Bone marrow smear — 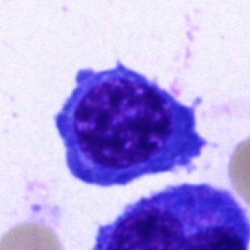Q: Identify the cell.
A: Normoblast.